Bone marrow aspirate smear; cell of interest centered in the field; May-Grünwald-Giemsa/Pappenheim stain.
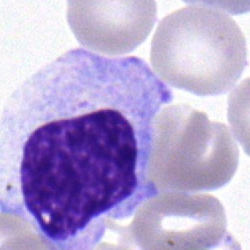

Impression → myelocyte.